Bone marrow smear.
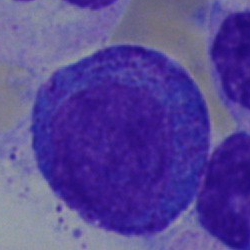 Classification: progranulocyte.